Bone marrow smear. Cell of interest centered in the field. Brightfield microscopy, 40× oil immersion — 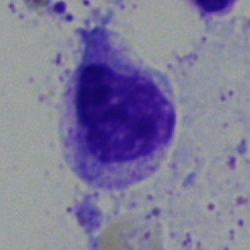Morphological class = myelocyte.